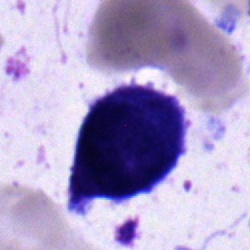 Impression — blast.